Bone marrow aspirate smear.
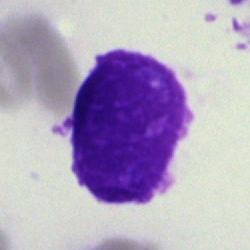

Cell at the center identified as an artefact.